Image size 250×250; MGG-stained; bone marrow smear: 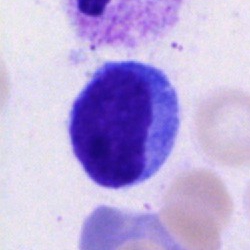Morphology consistent with a lymphocyte.